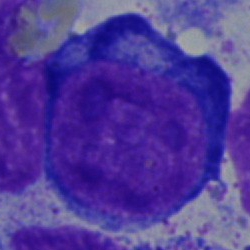Impression — proerythroblast.